Bone marrow aspirate smear.
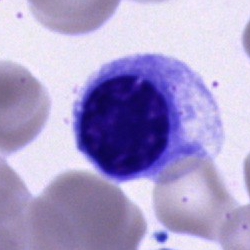Showing a nucleated red blood cell.